Bone marrow aspirate smear — 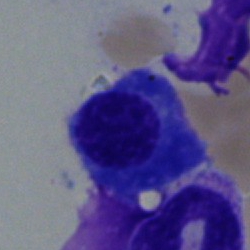
Morphological class: plasma cell.